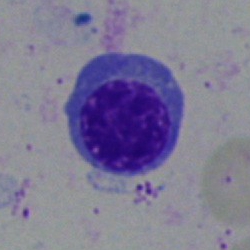
Morphological class: normoblast.